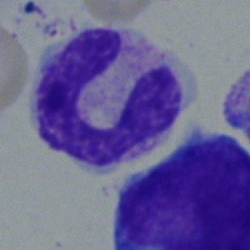
Impression → neutrophil (band).